Bone marrow smear: 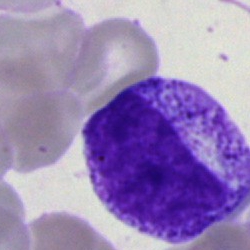 This is a myelocyte.